Image size 250×250. Bone marrow smear — 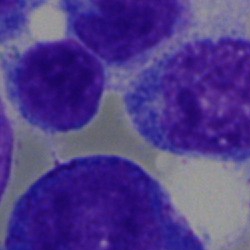Morphology consistent with an unidentifiable cell.